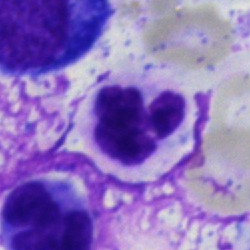Cell type — segmented neutrophil.